250×250 px · bone marrow smear
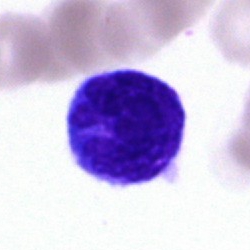
The classification is lymphocyte.